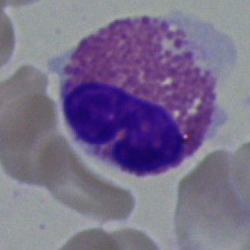
Q: What is the morphological classification of this cell?
A: Eosinophilic granulocyte.